Bone marrow aspirate smear — 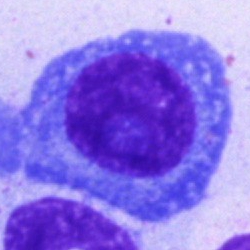
Morphology → plasmacyte.